Bone marrow smear.
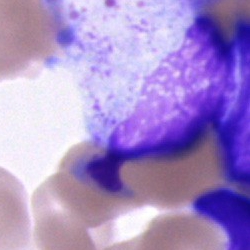 The cell type is unidentifiable cell.